Image size 250×250. Bone marrow smear:
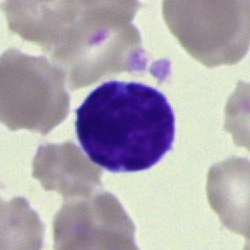

Morphology → lymphocyte.